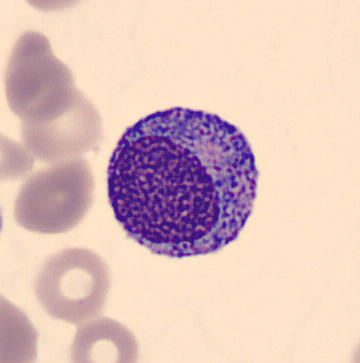 Q: What cell is this?
A: It is a promyelocyte.